40× oil immersion · 250×250 px · bone marrow smear.
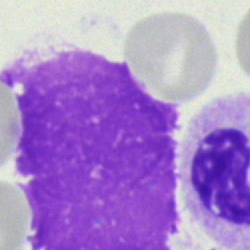
Morphological class: artifact.